400×400 · peripheral blood film: 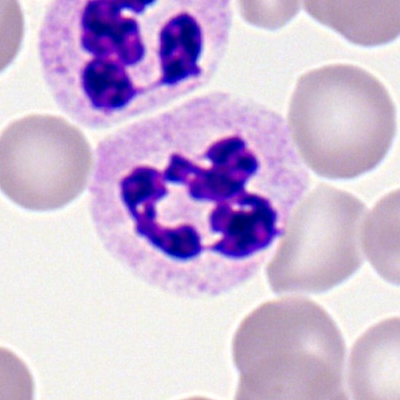 Polymorphonuclear neutrophil.